Bone marrow aspirate smear · single-cell crop: 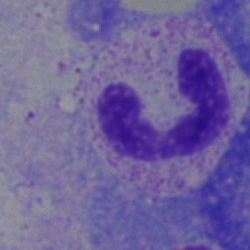
Cell at the center identified as a polymorphonuclear neutrophil.